Cell of interest centered in the field. May-Grünwald-Giemsa/Pappenheim stain. Bone marrow aspirate smear.
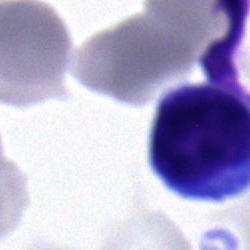
Q: What is the morphological classification of this cell?
A: It is a lymphocyte.